MGG-stained · 250 by 250 pixels · bone marrow smear — 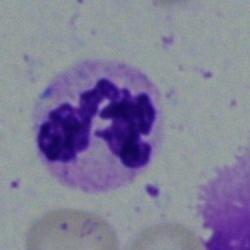 Classification — neutrophil (segmented).